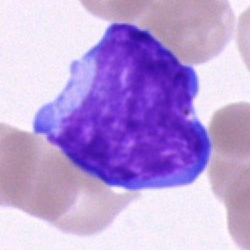

Morphology — blast.